Bone marrow smear; Pappenheim-stained.
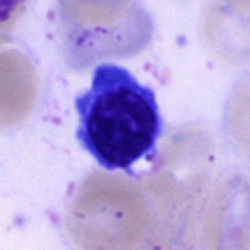

{"cell_type": "nucleated red blood cell"}